May-Grünwald-Giemsa stain. Bone marrow smear: 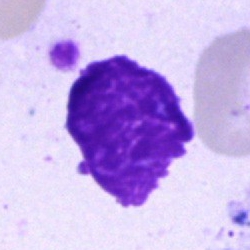Specimen: bone marrow smear.
Cell: artefact.